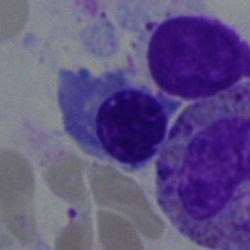Cell type = nucleated red cell.